Bone marrow aspirate smear · MGG-stained:
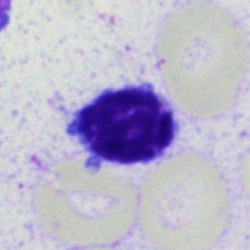
Classification = lymphocyte.